Bone marrow aspirate smear. 250×250.
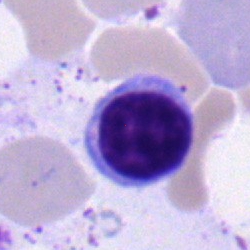
Q: What type of cell is this?
A: This is a lymphocyte.